Bone marrow aspirate smear.
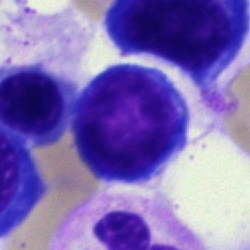

Lymphocyte.